Bone marrow smear. 40× objective, oil immersion. May-Grünwald-Giemsa/Pappenheim stain — 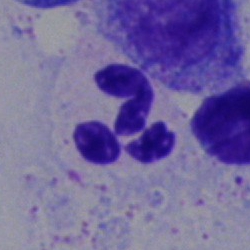Q: What is shown here?
A: Neutrophil (segmented).